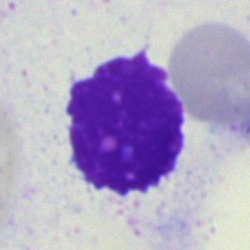 The cell shown is an artefact.